Bone marrow aspirate smear:
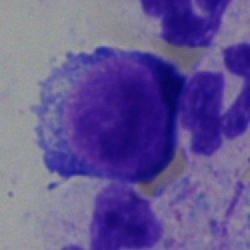

Cell = proerythroblast.